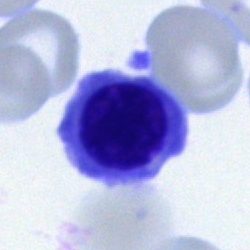

The cell type is nucleated red cell.